40× oil immersion. Bone marrow smear: 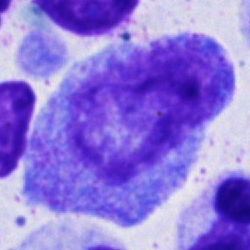Specimen: bone marrow smear.
Classification: progranulocyte.